Bone marrow aspirate smear. Cell of interest centered in the field: 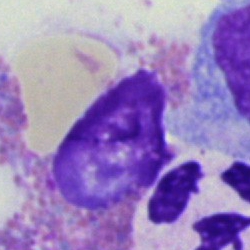
Morphological class: eosinophilic granulocyte.